Bone marrow aspirate smear
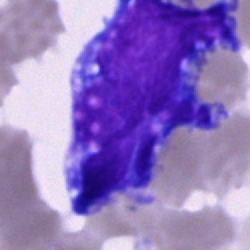Q: What is the morphological classification of this cell?
A: Blast.